Bone marrow aspirate smear. Pappenheim-stained:
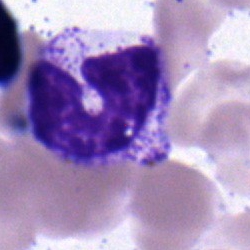

A band neutrophil.